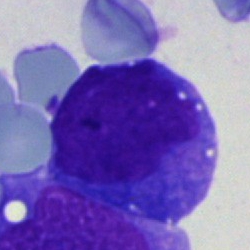

The classification is blast.